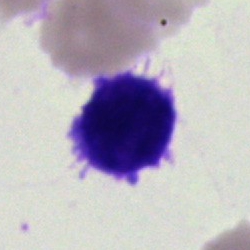

Specimen: bone marrow aspirate smear.
Morphological class: artifact.